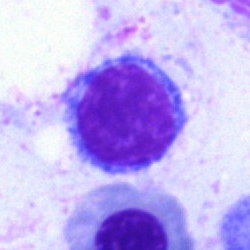

Lymphocyte.